Single-cell crop. Bone marrow smear. May-Grünwald-Giemsa/Pappenheim stain.
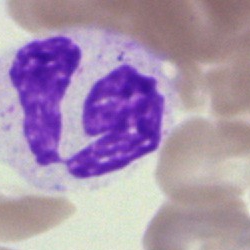

{"cell_type": "segmented neutrophil"}